Bone marrow aspirate smear. Cell of interest centered in the field: 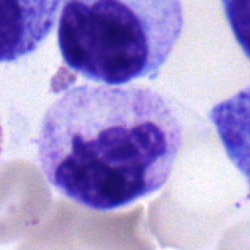The cell shown is a neutrophil (segmented).